Bone marrow smear · single-cell crop · 250×250:
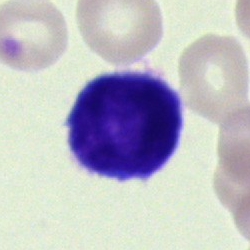Morphology → lymphocyte.